Bone marrow aspirate smear
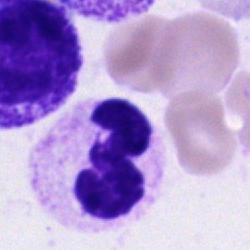Q: What is the morphological classification of this cell?
A: It is a neutrophil (segmented).